40× oil immersion. Bone marrow smear — 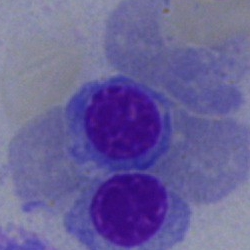
The cell is normoblast.